Bone marrow smear:
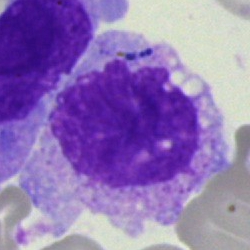 A monocyte.